Bone marrow smear: 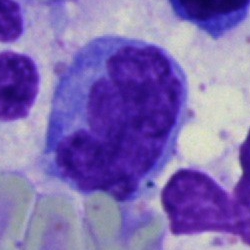

This is a monocyte.